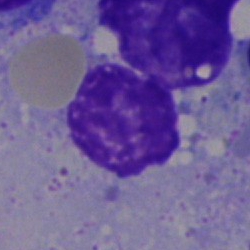
An artefact.